Bone marrow aspirate smear — 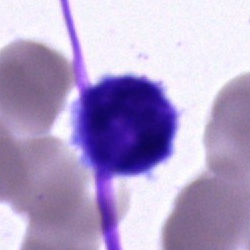 Classification: lymphocyte.